Bone marrow smear.
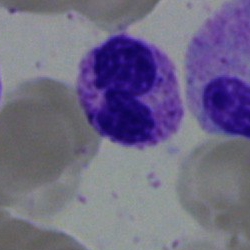

Cell at the center identified as a band neutrophil.